Bone marrow aspirate smear. Cell of interest centered in the field. 250×250.
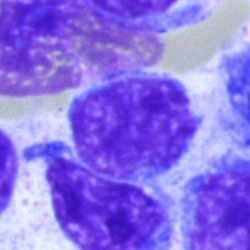

Morphology consistent with a lymphocyte.